Bone marrow smear
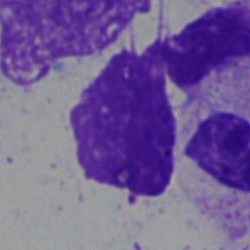
An artifact.